250×250 px · bone marrow smear — 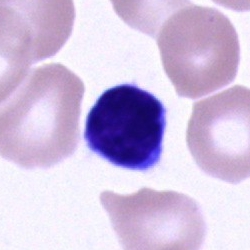This is a lymphocyte.